Cell of interest centered in the field. Bone marrow smear — 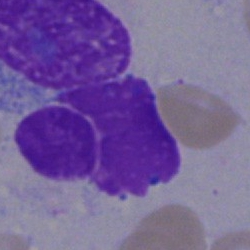
Cell type = artefact.